Peripheral blood film — 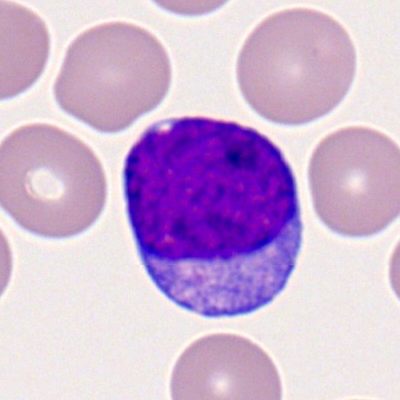
The cell is myeloid blast.